Peripheral blood smear; cell of interest centered in the field; 400×400 px.
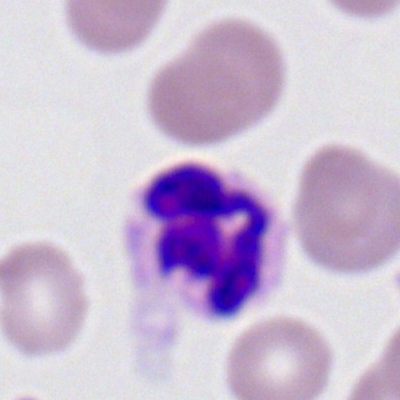
The cell shown is a polymorphonuclear neutrophil.